Bone marrow aspirate smear. MGG-stained:
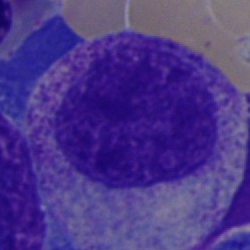
Specimen: bone marrow smear.
Morphological class: myelocyte.